Bone marrow smear · field centered on one cell · 250×250 px
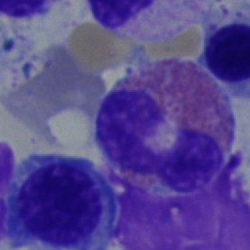 Morphology — eosinophil.